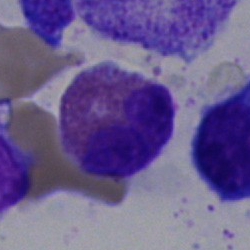

{"cell_type": "eosinophilic granulocyte"}